Bone marrow smear.
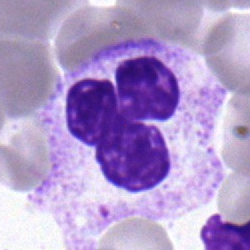Q: Which cell type is shown here?
A: Neutrophil (segmented).